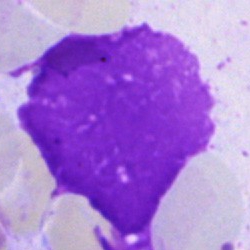 Morphology → artifact.